Bone marrow aspirate smear; MGG-stained; 40× oil immersion
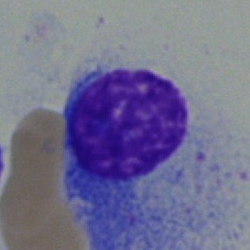
Specimen: bone marrow aspirate smear.
Cell type: plasma cell.
Lineage: lymphoid.